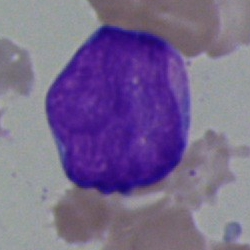Impression → blast.